Bone marrow aspirate smear. May-Grünwald-Giemsa/Pappenheim stain.
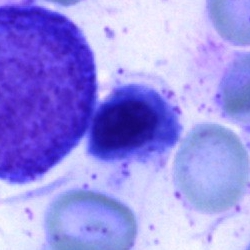{"cell_type": "nucleated red cell", "lineage": "erythroid"}